40× objective, oil immersion · bone marrow aspirate smear — 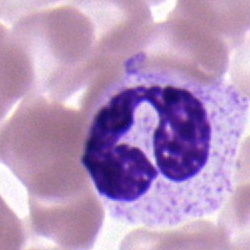 Morphology consistent with a polymorphonuclear neutrophil.